Imaged on a CellaVision DM96 analyser. May Grünwald-Giemsa stain. Peripheral blood film.
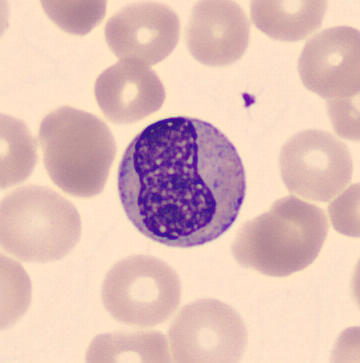Morphological class — metamyelocyte.